Bone marrow smear
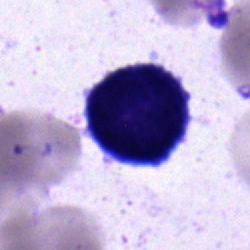

Specimen: bone marrow smear.
Classification: blast.